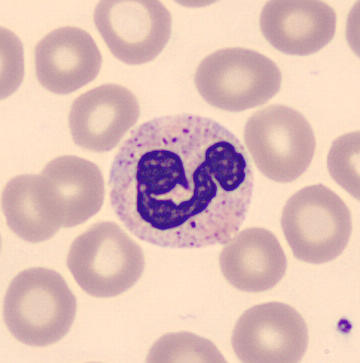
Specimen: peripheral blood smear.
Morphological class: neutrophil (segmented).